Image size 250×250 · bone marrow aspirate smear:
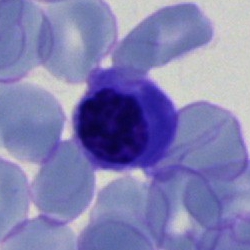

Q: Which cell type is shown here?
A: It is an erythroblast.